Bone marrow smear:
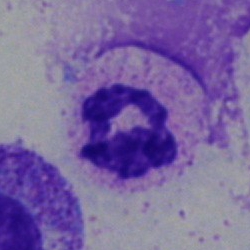Morphological class = segmented neutrophil.